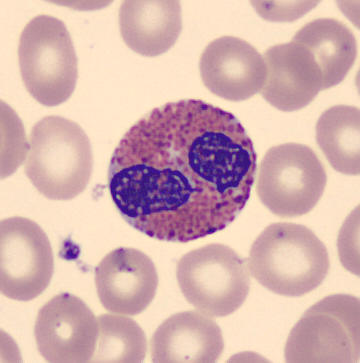Image: Image size 360×363. CellaVision DM96 digital cell image. Peripheral blood film.

Q: What is shown here?
A: Eosinophilic granulocyte.